May-Grünwald-Giemsa/Pappenheim stain · single-cell crop · bone marrow aspirate smear.
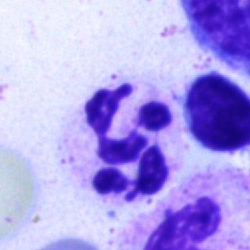

Morphology — neutrophil (segmented).